Bone marrow smear: 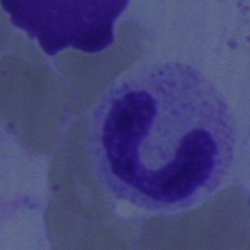

A band-form neutrophil.